400×400 · peripheral blood smear · M8 digital microscope (Precipoint), 100× oil immersion — 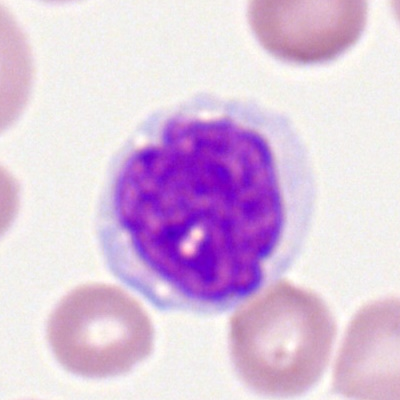

A monocyte.